Bone marrow aspirate smear
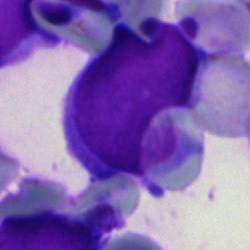Impression — blast cell.